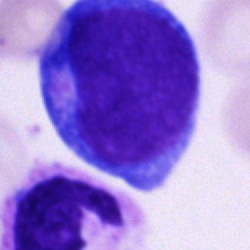

The cell shown is a blast.